MGG-stained. Bone marrow aspirate smear.
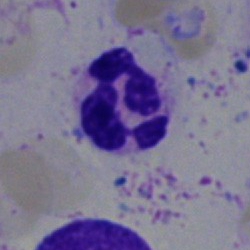

Classification — segmented neutrophil.